Bone marrow aspirate smear:
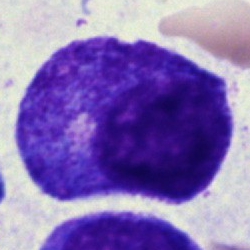 Morphology consistent with a promyelocyte.